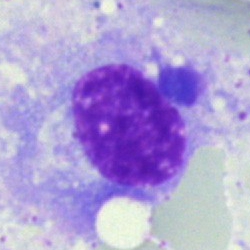 Morphological class: artifact.